Bone marrow smear · single-cell crop:
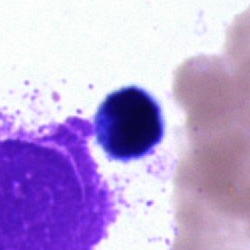
Cell — artifact.